Bone marrow smear — 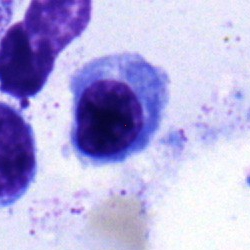

Q: Which cell type is shown here?
A: This is an erythroblast.